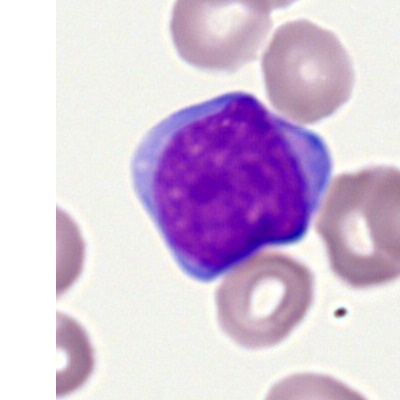Q: What cell is this?
A: This is a myeloblast.